Bone marrow aspirate smear · May-Grünwald-Giemsa stain — 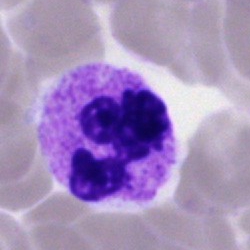 A polymorphonuclear neutrophil.